Bone marrow aspirate smear: 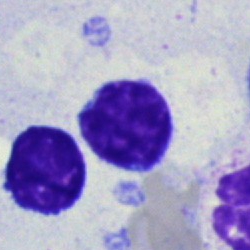The cell shown is a lymphocyte.